Pappenheim-stained; bone marrow smear
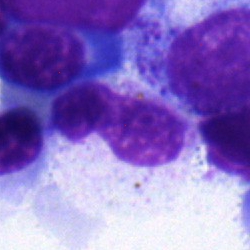The cell shown is a metamyelocyte.